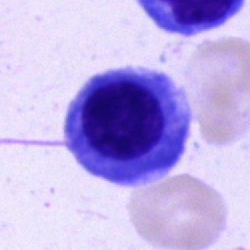 Classification — nucleated red blood cell.